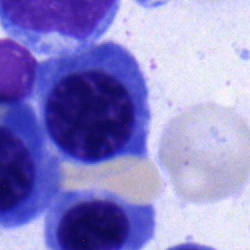
{"cell_type": "nucleated red blood cell", "lineage": "erythroid"}